Bone marrow aspirate smear: 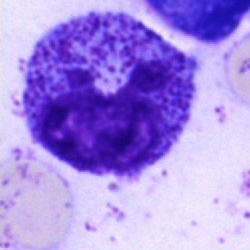 Specimen: bone marrow smear.
Classification: promyelocyte.
Lineage: myeloid.